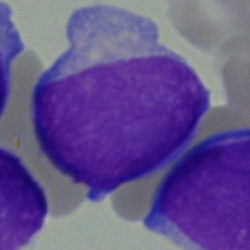
A blast cell on a bone marrow smear.